Bone marrow aspirate smear — 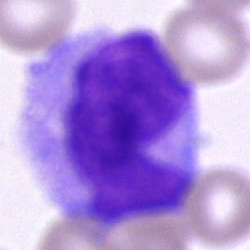

Showing an unidentifiable cell.